Bone marrow smear: 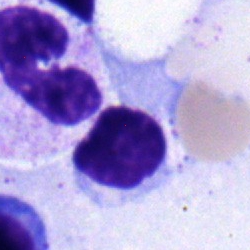

Q: Identify the cell.
A: It is a lymphocyte.